Bone marrow aspirate smear
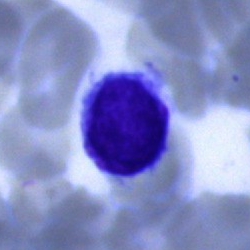 Cell type — lymphocyte.